MGG-stained. Brightfield, 40× oil-immersion objective. Bone marrow aspirate smear
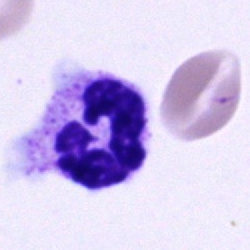Cell = neutrophil (segmented).